Bone marrow aspirate smear. Field centered on one cell
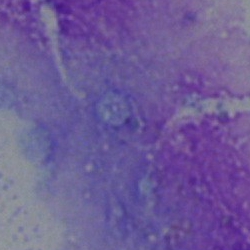This is an artifact.